Image size 250×250; brightfield microscopy, 40× oil immersion; bone marrow smear: 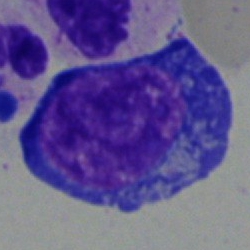Q: Which cell type is shown here?
A: This is a proerythroblast.